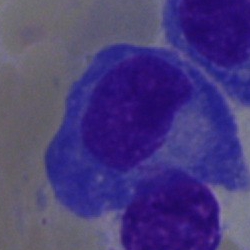A plasma cell.